Peripheral blood film · image size 400×400
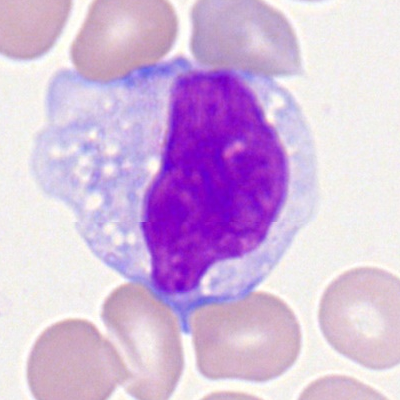
{"cell_type": "monocyte", "lineage": "myeloid"}